Bone marrow smear · single-cell crop.
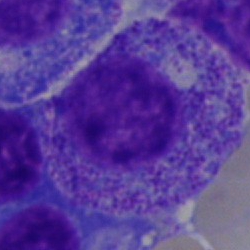

A myelocyte.